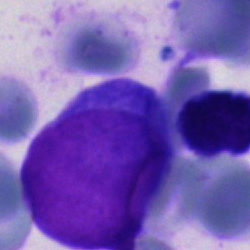Cell at the center identified as a blast.